May-Grünwald-Giemsa/Pappenheim stain; bone marrow smear — 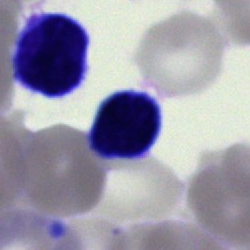A lymphocyte.